400×400 px · peripheral blood film:
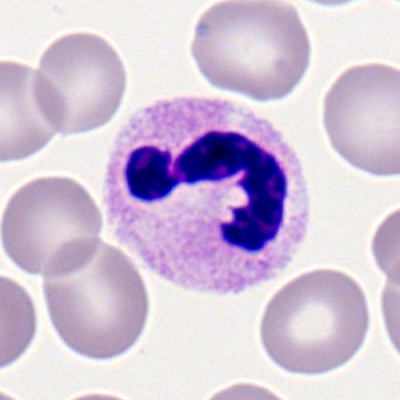 This is a polymorphonuclear neutrophil.